Bone marrow aspirate smear:
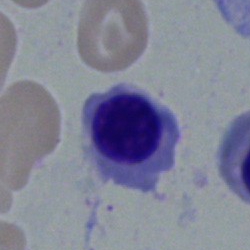
Morphology consistent with a normoblast.